Bone marrow aspirate smear
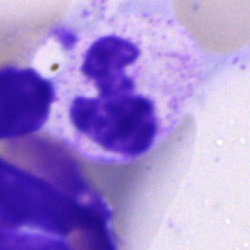

Cell: neutrophil (segmented).